Bone marrow smear:
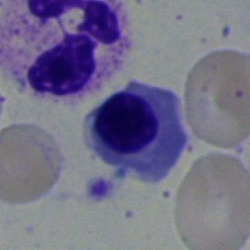

Morphology → nucleated red blood cell.